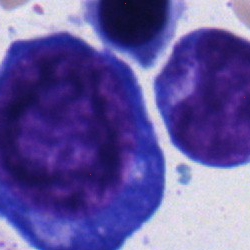 Q: What is the morphological classification of this cell?
A: Normoblast.